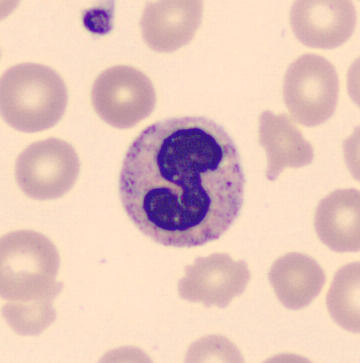

Image: Peripheral blood film.

Morphology → polymorphonuclear neutrophil.